Bone marrow aspirate smear:
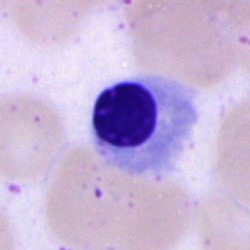Showing a nucleated red cell.